Bone marrow smear · May-Grünwald-Giemsa stain:
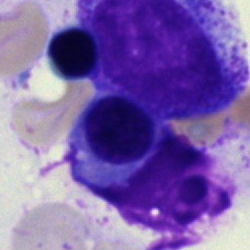

Showing a normoblast.